CellaVision DM96 digital cell image; peripheral blood smear.
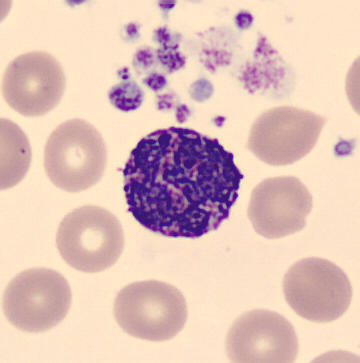 Impression → basophil.